Bone marrow smear; MGG-stained:
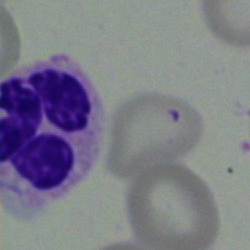
The cell shown is a polymorphonuclear neutrophil.